Bone marrow smear; Pappenheim-stained; cropped around one cell.
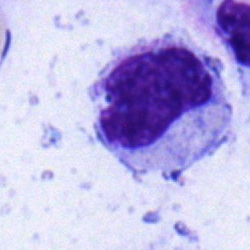A metamyelocyte.